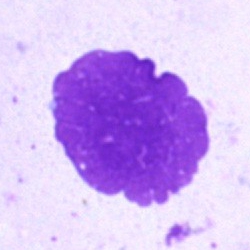

Morphological class — artifact.